Bone marrow smear. Pappenheim-stained:
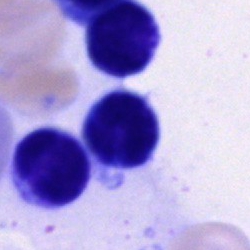
Specimen: bone marrow smear.
Cell: lymphocyte.